Bone marrow aspirate smear — 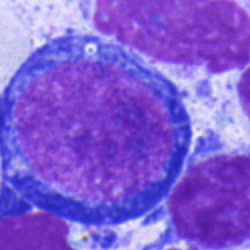

Impression — pronormoblast.